Bone marrow aspirate smear
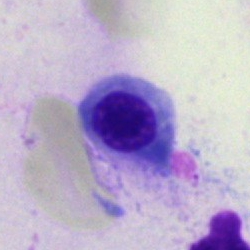Morphological class = erythroblast.